Peripheral blood smear · cropped around one cell — 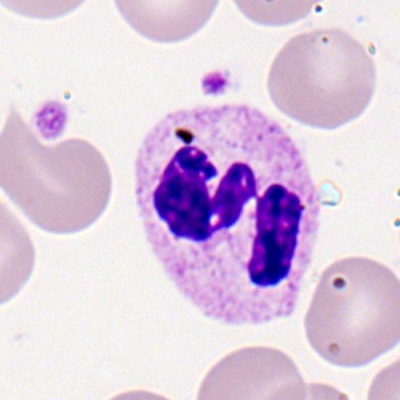
Cell at the center identified as a neutrophil (segmented).